250×250. MGG-stained. Bone marrow aspirate smear
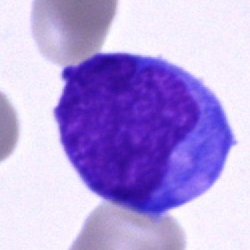 Morphology → blast cell.